250×250; 40× oil immersion; bone marrow aspirate smear — 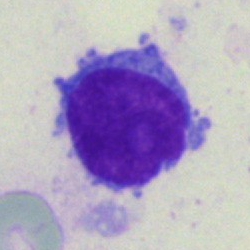 Cell type: lymphocyte.